Cell of interest centered in the field · bone marrow smear · MGG-stained: 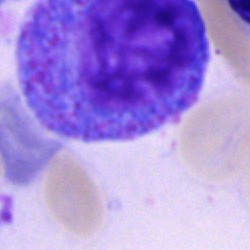 Morphological class — promyelocyte.